Bone marrow aspirate smear: 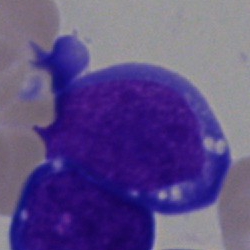Specimen: bone marrow smear.
Classification: blast.